Bone marrow aspirate smear — 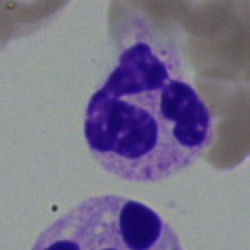
Morphological class — neutrophil (segmented).